Bone marrow aspirate smear: 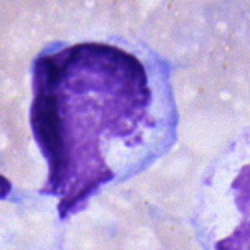
Showing a monocyte.